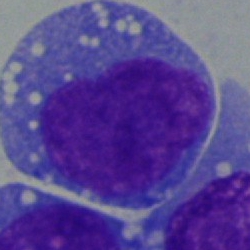Blast.